Bone marrow smear: 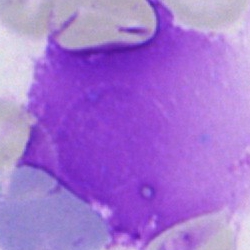Cell — artefact.